250×250 px · bone marrow aspirate smear
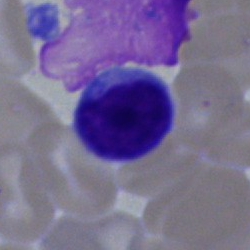

{"cell_type": "lymphocyte"}